250 by 250 pixels; bone marrow aspirate smear
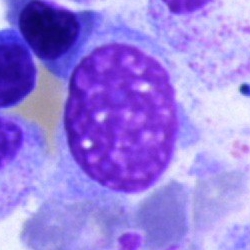 Showing an artifact.